Bone marrow aspirate smear. 250×250 px. 40× oil immersion — 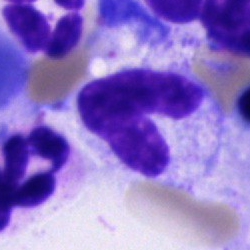Morphology consistent with a band-form neutrophil.